Bone marrow smear
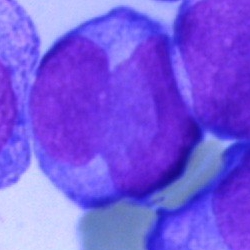 Morphology consistent with a blast cell.